MGG-stained · bone marrow aspirate smear — 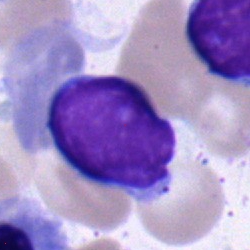Impression → lymphocyte.